Bone marrow aspirate smear · 250 by 250 pixels — 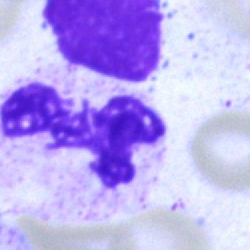
Cell — polymorphonuclear neutrophil.